40× oil immersion; bone marrow smear.
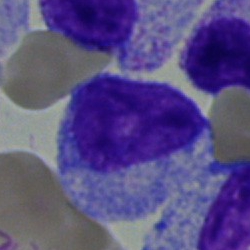Specimen: bone marrow smear.
Classification: myelocyte.
Lineage: myeloid.